Bone marrow aspirate smear:
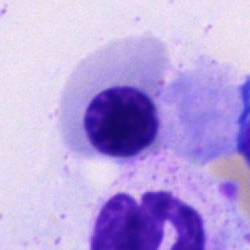 Normoblast.